Bone marrow smear; brightfield, 40× oil-immersion objective; MGG-stained
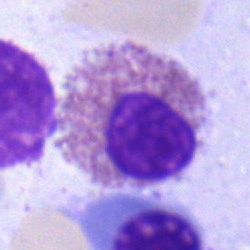
Cell at the center identified as an eosinophil.